Bone marrow aspirate smear; Pappenheim-stained: 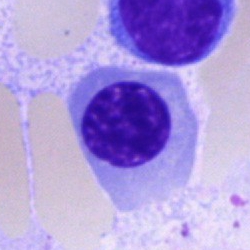
Morphology consistent with a nucleated red blood cell.